Bone marrow smear:
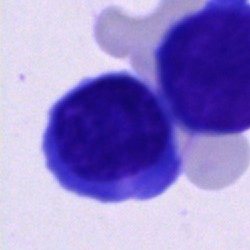Cell type: plasma cell.